Bone marrow smear.
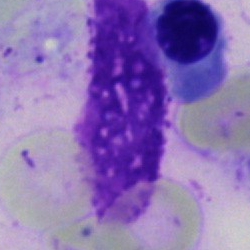Specimen: bone marrow aspirate smear.
Cell type: nucleated red blood cell.